Bone marrow smear · 250 by 250 pixels:
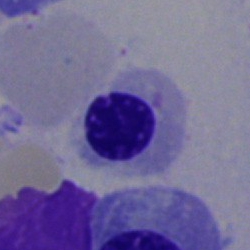 A nucleated red cell.